Bone marrow aspirate smear.
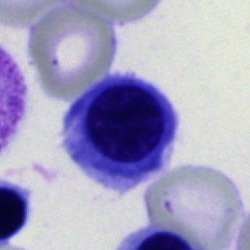

Morphology consistent with a normoblast.